Bone marrow smear
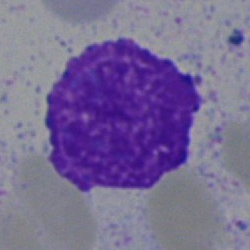 Classification — artefact.